M8 digital microscope (Precipoint), 100× oil immersion; image size 400×400; peripheral blood smear — 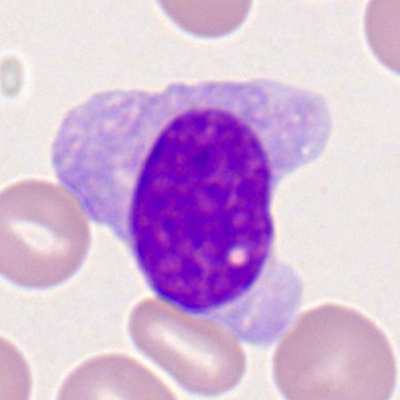

Q: What type of cell is this?
A: Monocyte.